Romanowsky-type stain; peripheral blood smear; 400×400: 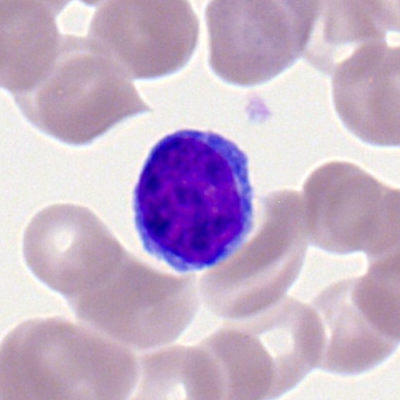 Morphology — lymphocyte.